Bone marrow aspirate smear — 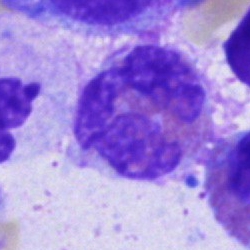
Eosinophilic granulocyte.